Bone marrow aspirate smear
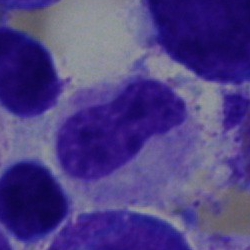 The morphological class is stab cell.